May-Grünwald-Giemsa stain · bone marrow smear.
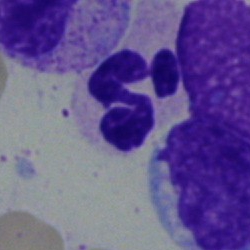
Morphological class — segmented neutrophil.